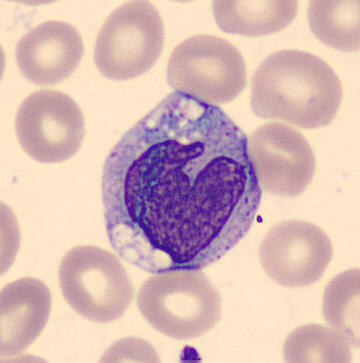

Peripheral blood smear · May-Grünwald-Giemsa-stained.
Showing a monocyte.